Field centered on one cell; bone marrow aspirate smear; image size 250×250: 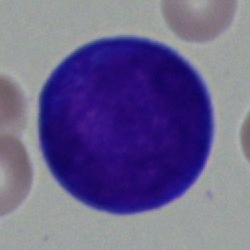Impression — proerythroblast.